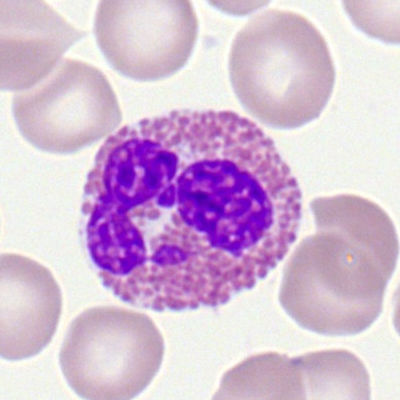 An eosinophilic granulocyte on a peripheral blood smear.